May-Grünwald-Giemsa stain; bone marrow smear
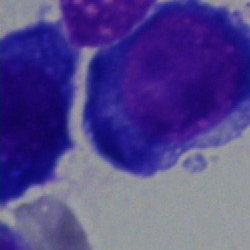Showing a pronormoblast.